250 by 250 pixels · bone marrow smear: 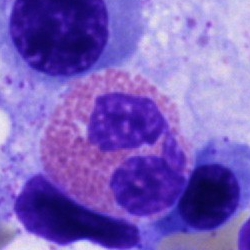

Cell: eosinophilic granulocyte.